Bone marrow aspirate smear; brightfield, 40× oil-immersion objective
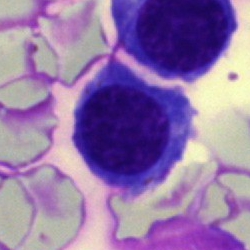 {"cell_type": "nucleated red cell"}